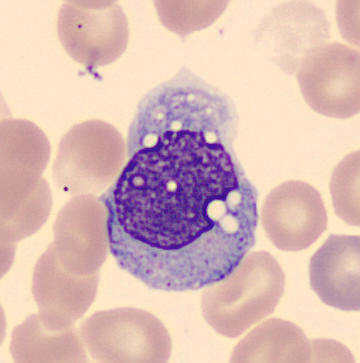 Q: What type of cell is this?
A: Monocyte.